Romanowsky stain; peripheral blood smear.
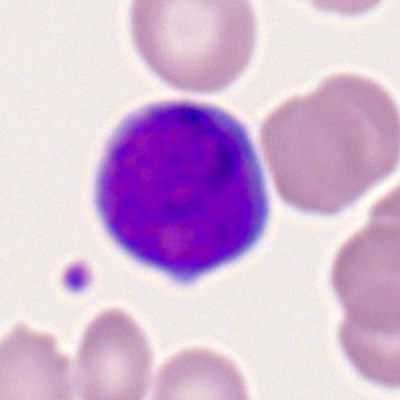

Q: What cell is this?
A: Myeloid blast.